Bone marrow aspirate smear: 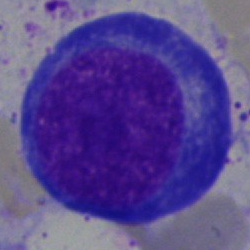
Showing a nucleated red cell.